Bone marrow aspirate smear. Brightfield microscopy, 40× oil immersion. 250×250.
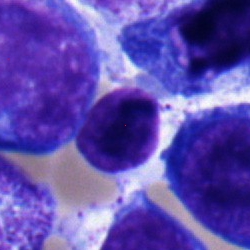Morphology consistent with a lymphocyte.